Bone marrow aspirate smear.
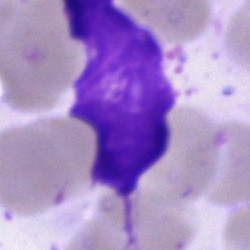 Morphology — artefact.